Bone marrow aspirate smear: 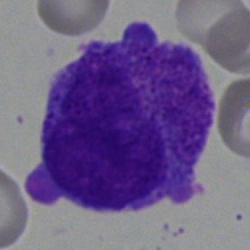Showing a blast.